Bone marrow aspirate smear · brightfield, 40× oil-immersion objective.
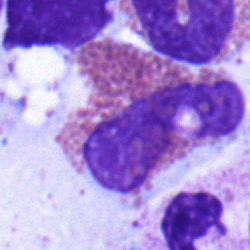 An eosinophil.